Bone marrow smear — 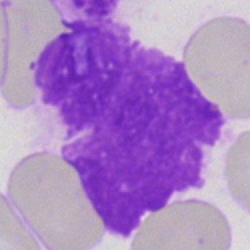
Specimen: bone marrow smear.
Classification: artefact.